Bone marrow smear. Brightfield, 40× oil-immersion objective. Image size 250×250
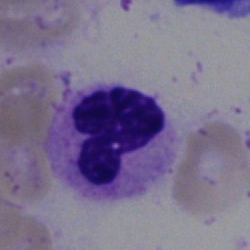
Neutrophil (segmented).